Bone marrow aspirate smear. May-Grünwald-Giemsa stain.
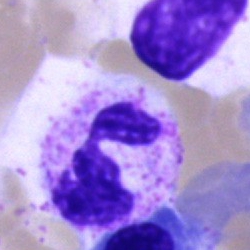

Classification — segmented neutrophil.